Romanowsky-type stain; peripheral blood smear:
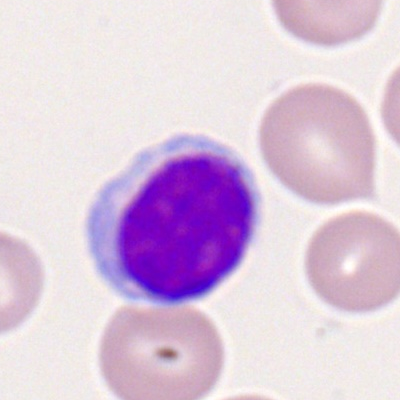 This is a lymphocyte.